May-Grünwald-Giemsa stain. Bone marrow aspirate smear — 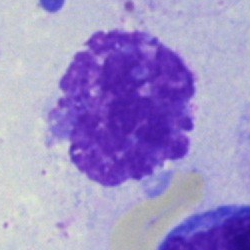

Q: What is shown here?
A: This is an artifact.